Pappenheim-stained; field centered on one cell; bone marrow aspirate smear:
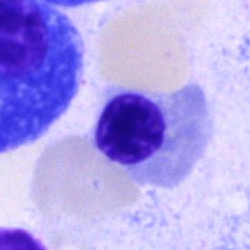
Q: What cell is this?
A: This is a normoblast.